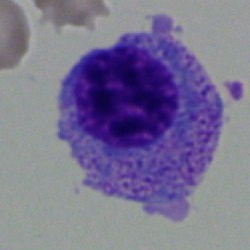
Cell type: myelocyte.